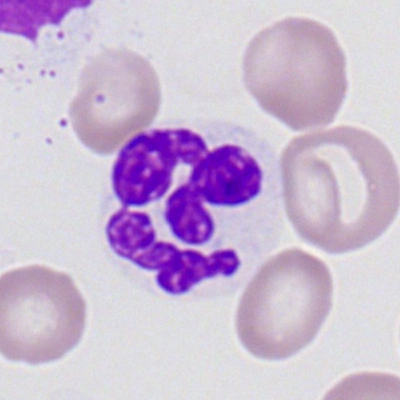

Peripheral blood film, cell at the center — segmented neutrophil.